MGG-stained. Bone marrow aspirate smear
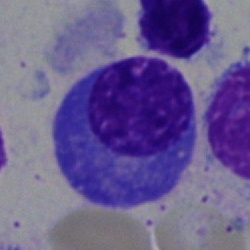Cell: plasmacyte.